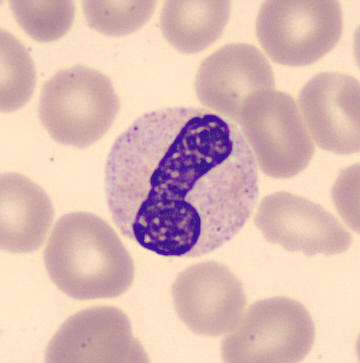
From a peripheral blood smear: a band neutrophil.